Bone marrow smear — 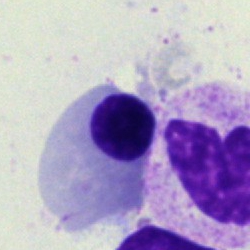

Showing a nucleated red blood cell.